Bone marrow smear · Pappenheim-stained:
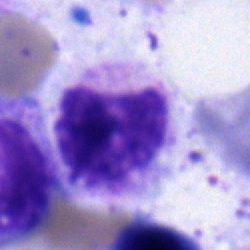
Cell at the center identified as a metamyelocyte.